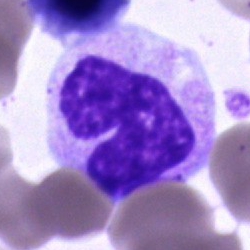 Specimen: bone marrow aspirate smear.
Cell type: neutrophil (band).